40× oil immersion. Bone marrow smear: 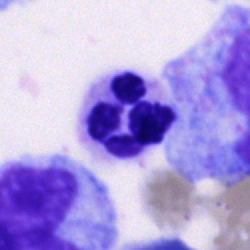

Classification — segmented neutrophil.